Bone marrow smear:
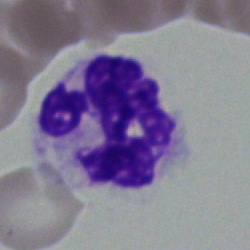Q: What is shown here?
A: This is a neutrophil (segmented).